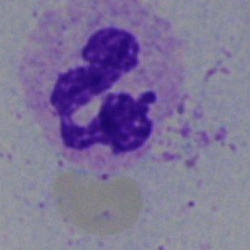 Specimen: bone marrow aspirate smear.
Classification: segmented neutrophil.